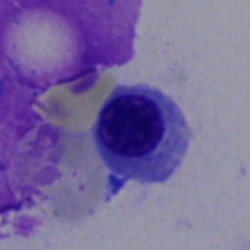
Classification: erythroblast.